Peripheral blood film. 360 by 363 pixels. Automated cell imaging (CellaVision DM96)
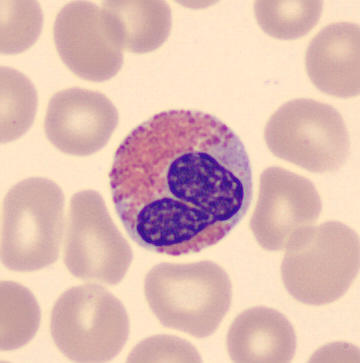

Identified as an eosinophil.